Bone marrow aspirate smear:
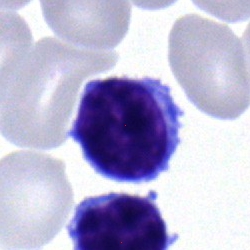Morphology consistent with a lymphocyte.